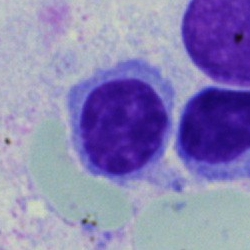Classification — lymphocyte.